Bone marrow aspirate smear.
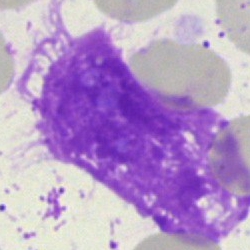This is an artifact.